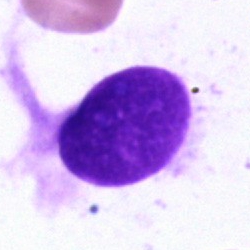
Q: What is shown here?
A: Artifact.